Pappenheim-stained · bone marrow smear.
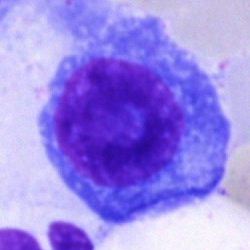
Q: What type of cell is this?
A: Plasmacyte.